Bone marrow aspirate smear.
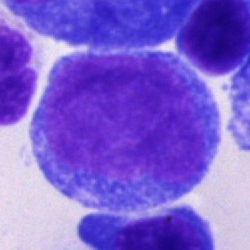
This is a blast cell.